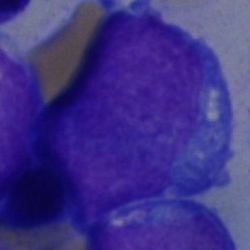A blast on a bone marrow smear.